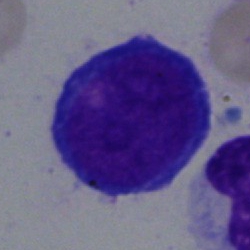 Q: What cell is this?
A: It is a proerythroblast.